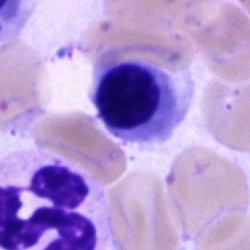An erythroblast.